Bone marrow aspirate smear; image size 250×250 — 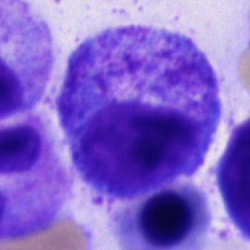 Specimen: bone marrow aspirate smear.
Cell: progranulocyte.
Lineage: myeloid.